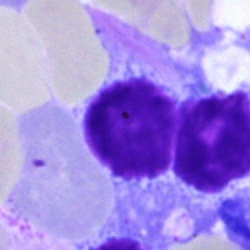

{"cell_type": "lymphocyte", "lineage": "lymphoid"}